Brightfield, 40× oil-immersion objective · cell of interest centered in the field · bone marrow aspirate smear:
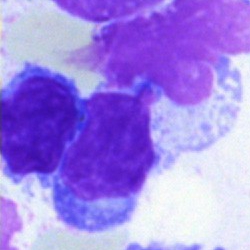 A lymphocyte.